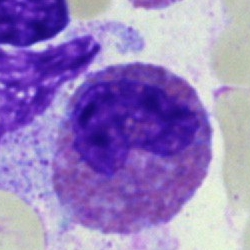

{"cell_type": "eosinophilic granulocyte", "lineage": "myeloid"}